Bone marrow aspirate smear
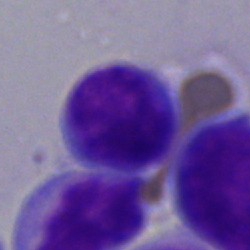
Cell: lymphocyte.